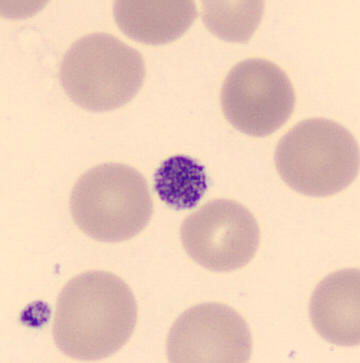

Image: May Grünwald-Giemsa stain; imaged on a CellaVision DM96 analyser.
Specimen: peripheral blood film.
Classification: thrombocyte.